Bone marrow aspirate smear. May-Grünwald-Giemsa stain: 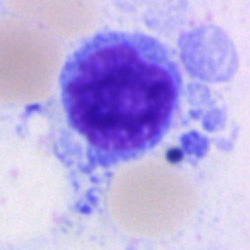Morphological class: lymphocyte.